Bone marrow smear:
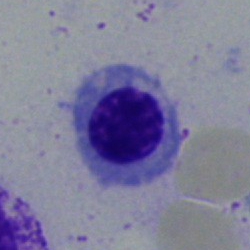 Specimen: bone marrow smear.
Cell: nucleated red cell.
Lineage: erythroid.